Peripheral blood smear. Romanowsky-stained
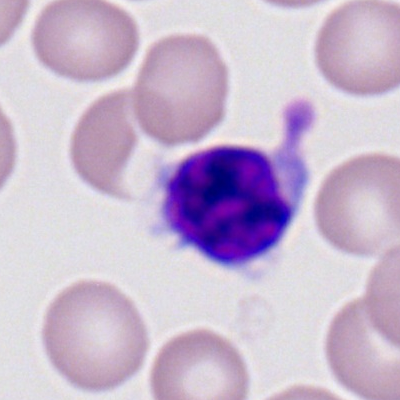 Morphological class — lymphocyte.